Brightfield, 40× oil-immersion objective. Bone marrow aspirate smear. May-Grünwald-Giemsa/Pappenheim stain:
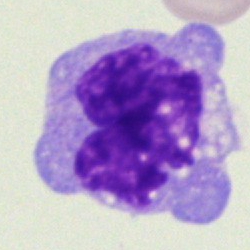 Q: What type of cell is this?
A: A monocyte.